Bone marrow aspirate smear — 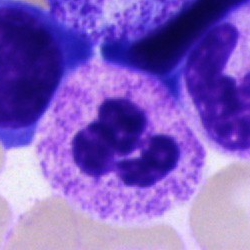
Impression → polymorphonuclear neutrophil.